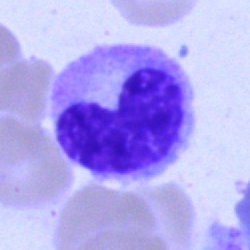
Q: What is shown here?
A: Metamyelocyte.